40× objective, oil immersion · bone marrow aspirate smear · May-Grünwald-Giemsa stain — 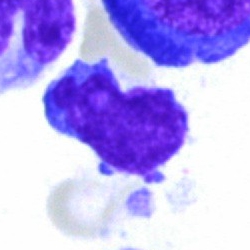

Q: What is shown here?
A: A lymphocyte.